Bone marrow smear:
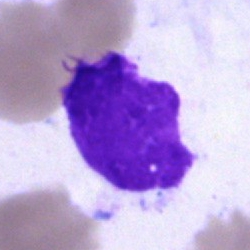 Q: What is shown here?
A: It is an artefact.